Bone marrow aspirate smear: 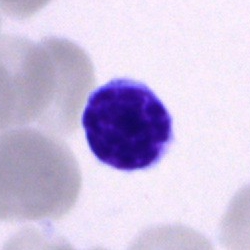
Specimen: bone marrow smear.
Morphological class: lymphocyte.
Lineage: lymphoid.